Bone marrow smear · Pappenheim-stained
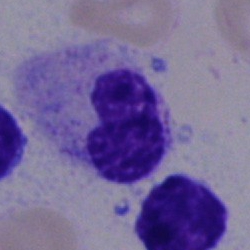
Morphology → stab cell.